Cropped around one cell · bone marrow smear: 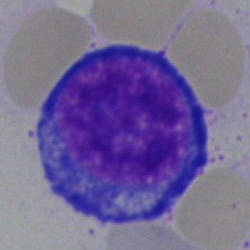

Impression — nucleated red blood cell.